Bone marrow aspirate smear · cropped around one cell.
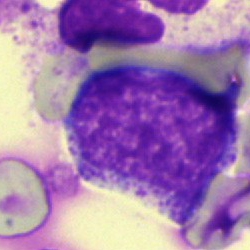
Promyelocyte.